40× oil immersion. Bone marrow smear
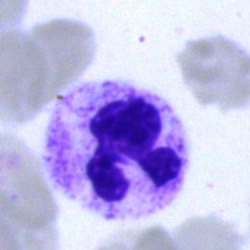

Specimen: bone marrow smear.
Morphological class: neutrophil (segmented).